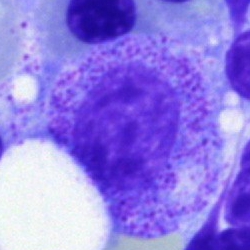

Myelocyte.